250×250 px; bone marrow smear; 40× objective, oil immersion.
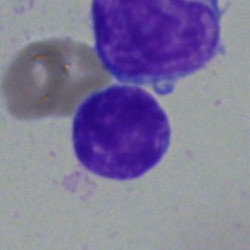

This is a lymphocyte.